Pappenheim-stained · bone marrow aspirate smear
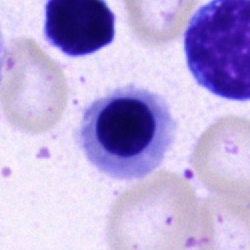

Impression → nucleated red cell.